Cropped around one cell · bone marrow smear · MGG-stained — 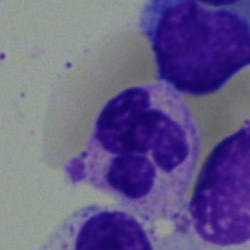
The cell shown is a neutrophil (segmented).